Bone marrow aspirate smear — 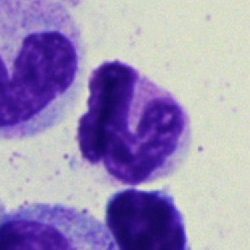Cell type = polymorphonuclear neutrophil.